Pappenheim-stained. 40× oil immersion. Bone marrow smear:
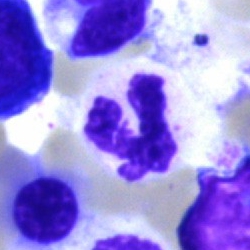

Showing a neutrophil (segmented).